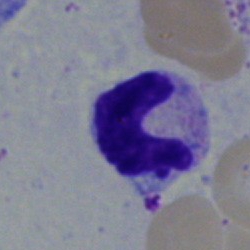
{"cell_type": "band neutrophil", "lineage": "myeloid"}